Brightfield, 40× oil-immersion objective; bone marrow smear — 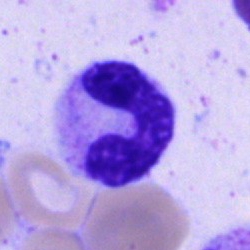
Morphology consistent with a band-form neutrophil.